Bone marrow aspirate smear:
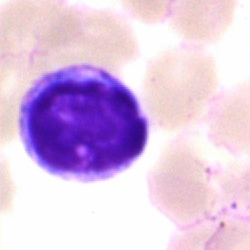
Classification: lymphocyte.